Bone marrow aspirate smear
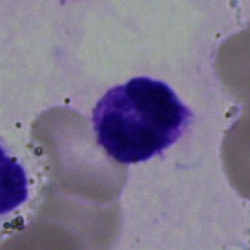

The classification is basophil.